Bone marrow aspirate smear — 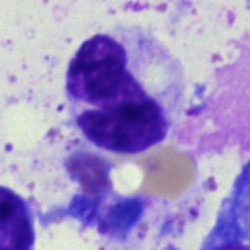
The cell is neutrophil (band).